Bone marrow smear: 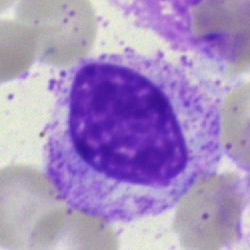
Cell = myelocyte.